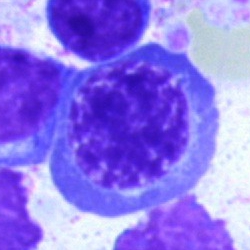Q: What cell is this?
A: This is a nucleated red blood cell.